Bone marrow aspirate smear:
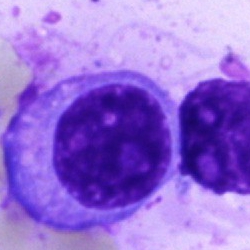
Q: Which cell type is shown here?
A: This is a plasmacyte.